40× oil immersion · bone marrow aspirate smear · 250×250
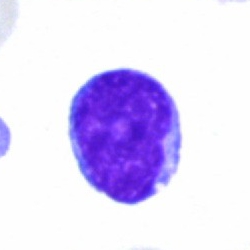Cell type — lymphocyte.